Single-cell crop · bone marrow aspirate smear — 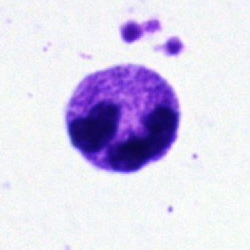

The cell shown is a polymorphonuclear neutrophil.